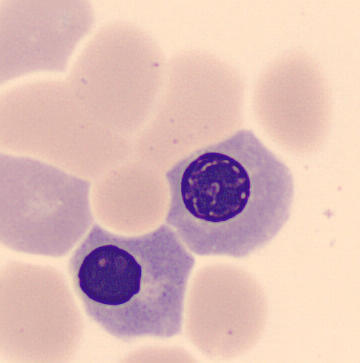 Nucleated red blood cell. Acquisition: Peripheral blood smear.